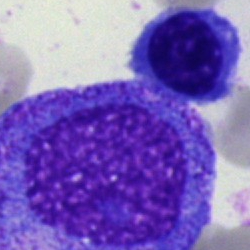 The classification is progranulocyte.